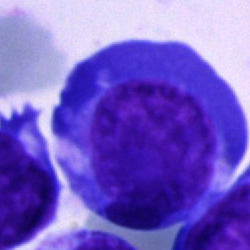
Specimen: bone marrow smear.
Morphological class: blast cell.